Bone marrow aspirate smear; brightfield microscopy, 40× oil immersion: 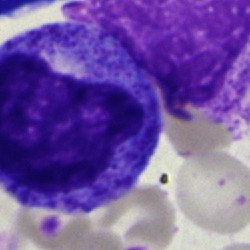Specimen: bone marrow aspirate smear.
Cell type: progranulocyte.